Bone marrow smear · 250 by 250 pixels · brightfield microscopy, 40× oil immersion:
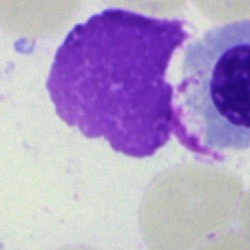
Impression — artefact.